Pappenheim-stained; bone marrow aspirate smear:
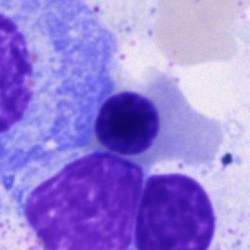
Specimen: bone marrow smear.
Morphological class: nucleated red blood cell.
Lineage: erythroid.